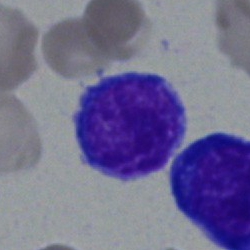 Single-cell crop from a bone marrow smear: lymphocyte.